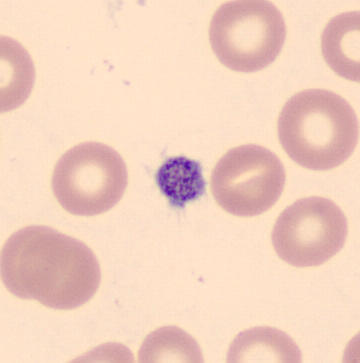Specimen: peripheral blood smear.
Morphological class: platelet (thrombocyte).